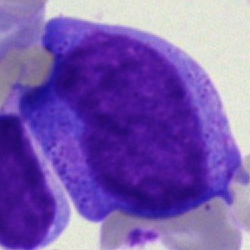 Q: What cell is this?
A: It is a progranulocyte.